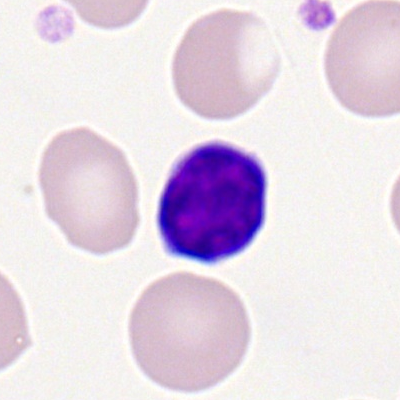

Cell — typical lymphocyte.